Field centered on one cell. 250×250 px. Bone marrow aspirate smear — 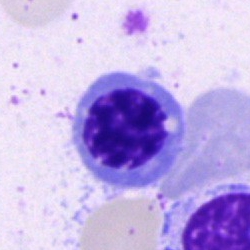

This is a nucleated red cell.